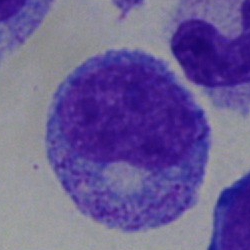

Cell — progranulocyte.